Bone marrow smear.
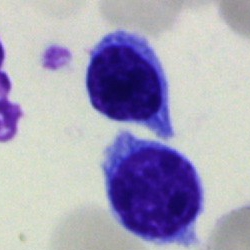A lymphocyte.